Pappenheim-stained. Bone marrow aspirate smear
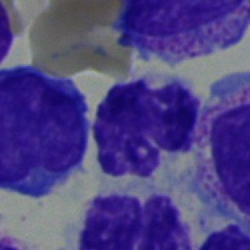 {"cell_type": "polymorphonuclear neutrophil", "lineage": "myeloid"}